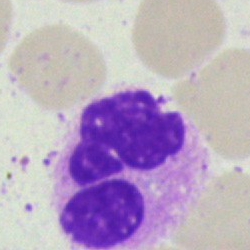Classification = polymorphonuclear neutrophil.